Bone marrow aspirate smear: 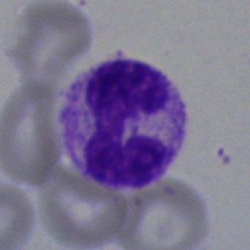 Cell type = polymorphonuclear neutrophil.